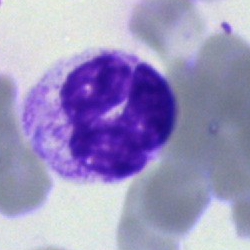

Morphology → segmented neutrophil.